May-Grünwald-Giemsa/Pappenheim stain · bone marrow smear — 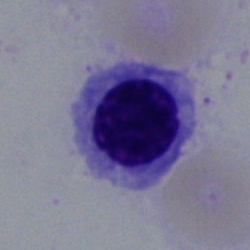Nucleated red blood cell.